250×250; bone marrow smear: 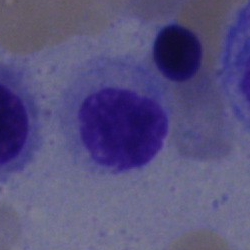
Specimen: bone marrow aspirate smear.
Classification: nucleated red blood cell.